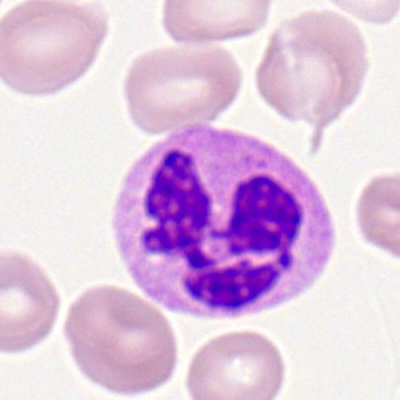Specimen: peripheral blood film.
Cell type: neutrophil (segmented).